Pappenheim-stained. Bone marrow aspirate smear. 40× objective, oil immersion — 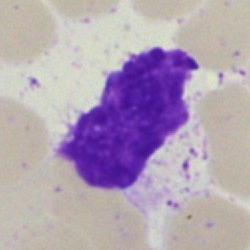The cell shown is an artefact.